Cropped around one cell; bone marrow smear; 250 by 250 pixels.
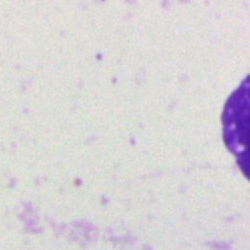
Classification — artefact.